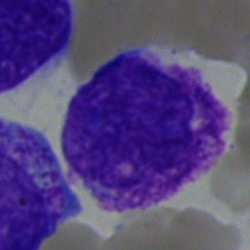 A myelocyte.